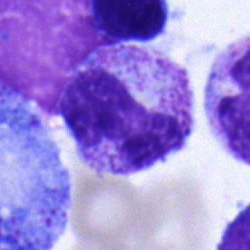Cell — neutrophil (band).